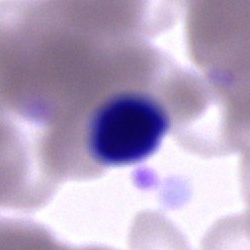Specimen: bone marrow smear.
Morphological class: unidentifiable cell.